400×400 px; peripheral blood smear; field centered on one cell.
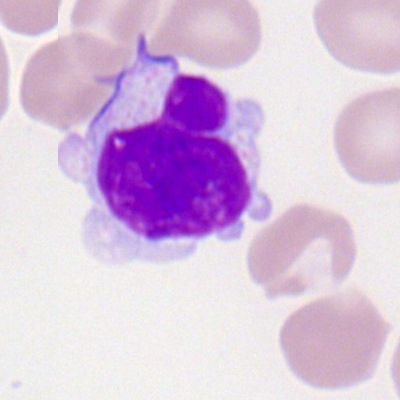 Specimen: peripheral blood film.
Classification: lymphocyte.